Bone marrow smear · 250×250 px
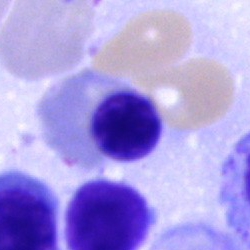Impression — nucleated red cell.